Brightfield microscopy, 40× oil immersion · bone marrow smear:
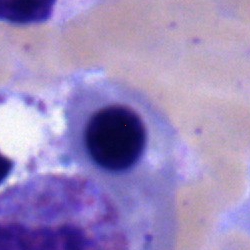 This is a nucleated red cell.